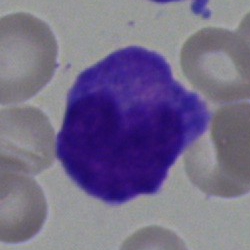 This is a blast cell.